Peripheral blood smear
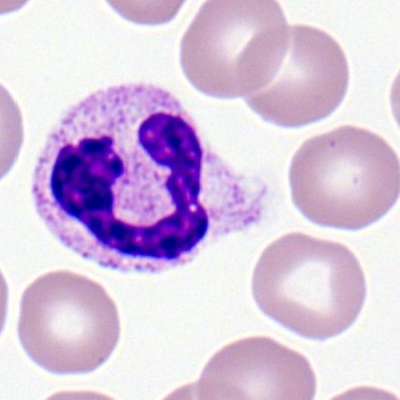 This is a neutrophil (segmented).